Bone marrow smear — 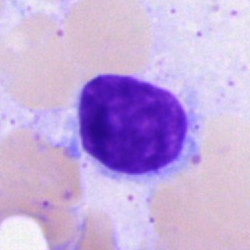

Cell type — lymphocyte.